Bone marrow smear — 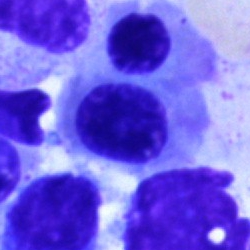The cell type is nucleated red cell.